Cropped around one cell. Bone marrow smear. Pappenheim-stained: 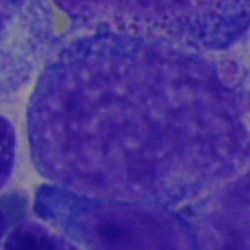Classification: promyelocyte.